Bone marrow smear.
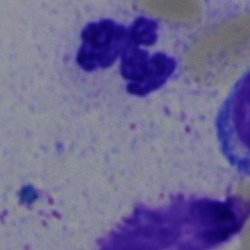Classification: neutrophil (segmented).